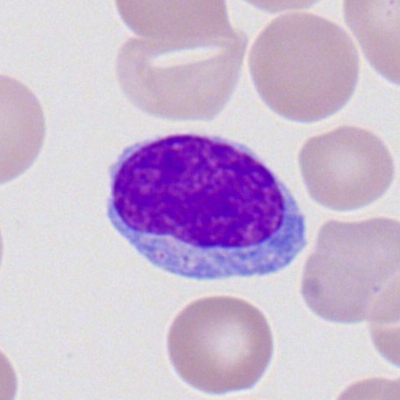Single-cell crop from a peripheral blood smear: lymphocyte.